Bone marrow aspirate smear.
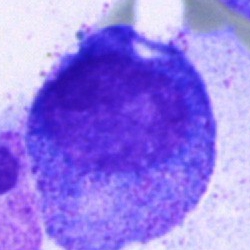This is a progranulocyte.